40× oil immersion · 250×250 px · bone marrow aspirate smear.
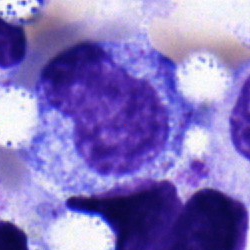

Morphology consistent with a myelocyte.